Bone marrow smear.
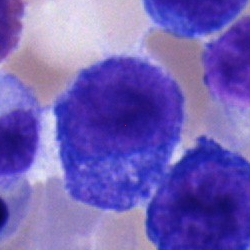
{"cell_type": "lymphocyte", "lineage": "lymphoid"}